Bone marrow smear.
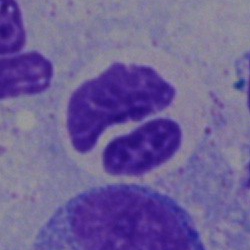Cell type — segmented neutrophil.